Bone marrow smear:
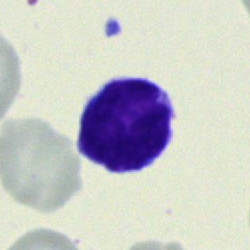
Morphology → lymphocyte.